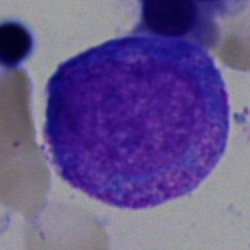Impression — promyelocyte.